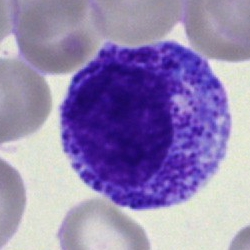The cell is myelocyte.